Bone marrow aspirate smear
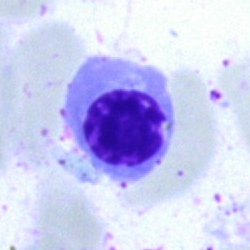

Showing an erythroblast.